Single-cell crop · bone marrow aspirate smear · May-Grünwald-Giemsa stain: 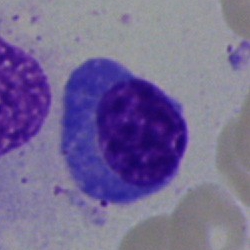Q: What is shown here?
A: This is a plasmacyte.